Bone marrow smear: 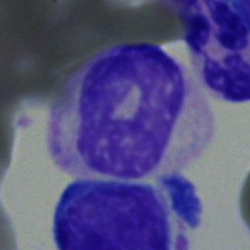

Cell type = neutrophil (segmented).